Bone marrow aspirate smear.
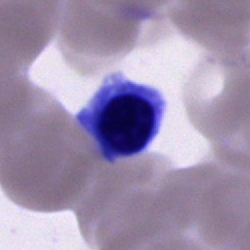

A normoblast.